Cropped around one cell · Romanowsky-stained · peripheral blood smear: 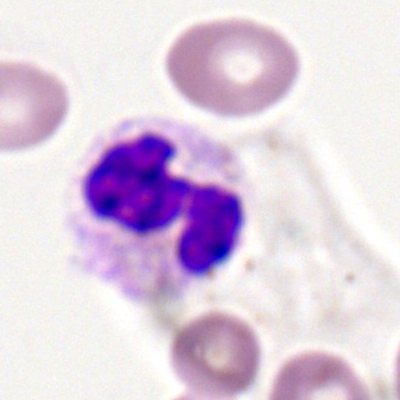 Cell = neutrophil (segmented).